Bone marrow aspirate smear. MGG-stained
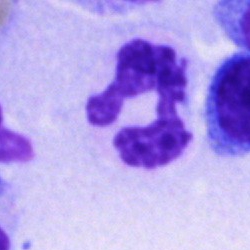 A segmented neutrophil.